Cell of interest centered in the field · bone marrow smear · May-Grünwald-Giemsa stain:
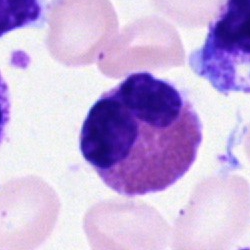Specimen: bone marrow aspirate smear.
Morphological class: eosinophil.
Lineage: myeloid.